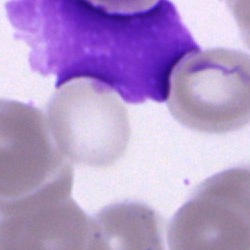{"cell_type": "artifact"}